Image size 250×250; bone marrow aspirate smear; brightfield microscopy, 40× oil immersion.
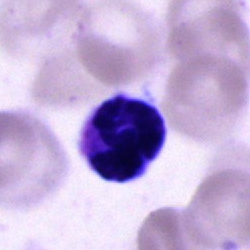

Classification = unidentifiable cell.